May-Grünwald-Giemsa/Pappenheim stain · bone marrow smear:
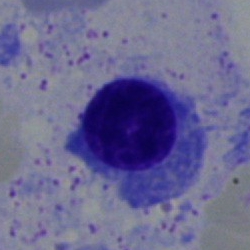 Morphology — nucleated red cell.